Bone marrow smear
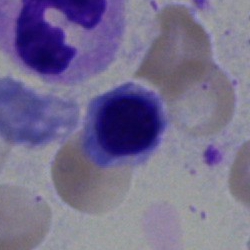

A normoblast.